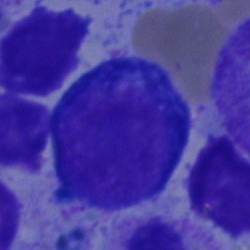 Classification = proerythroblast.